Bone marrow smear: 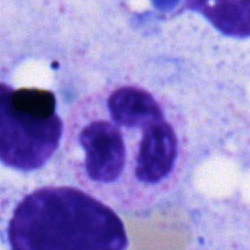
A segmented neutrophil.